Bone marrow aspirate smear
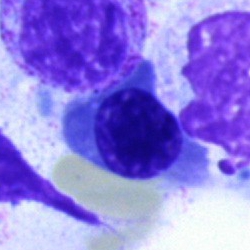Classification: normoblast.